250 by 250 pixels; bone marrow aspirate smear — 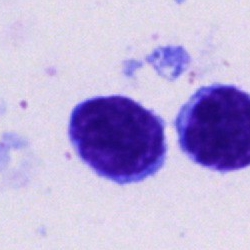
{"cell_type": "lymphocyte", "lineage": "lymphoid"}